Bone marrow smear: 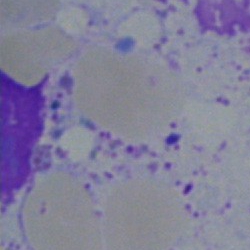 Cell type = artefact.